Bone marrow aspirate smear; MGG-stained.
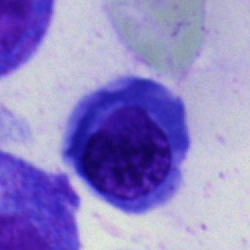
The cell shown is an erythroblast.